Bone marrow aspirate smear — 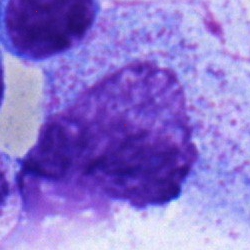
Cell at the center identified as a metamyelocyte.